Bone marrow smear.
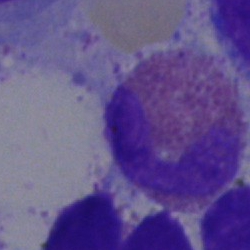

Specimen: bone marrow smear.
Classification: eosinophil.
Lineage: myeloid.